Image size 250×250. Bone marrow smear. 40× objective, oil immersion:
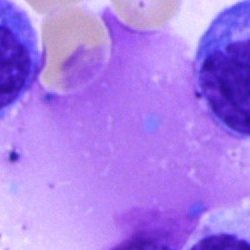

{"cell_type": "artifact"}